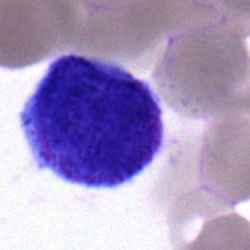

Impression → blast.